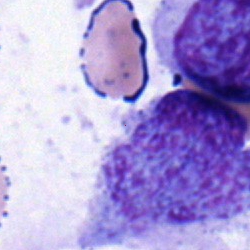Q: What is the morphological classification of this cell?
A: A blast cell.